Pappenheim-stained · bone marrow aspirate smear:
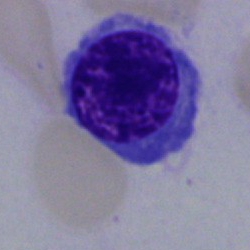
Q: What cell is this?
A: It is a nucleated red cell.